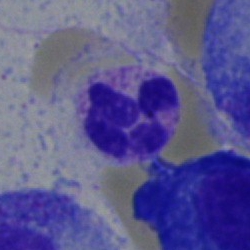 Morphology → polymorphonuclear neutrophil.